250×250 px. Bone marrow smear. May-Grünwald-Giemsa stain.
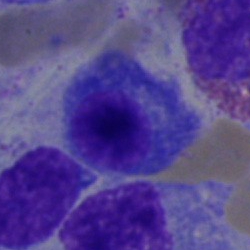Morphology consistent with a plasmacyte.